Field centered on one cell · bone marrow smear: 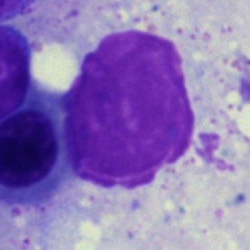An artefact.